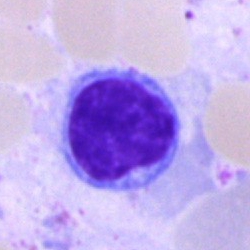 Q: What type of cell is this?
A: Lymphocyte.